Bone marrow smear — 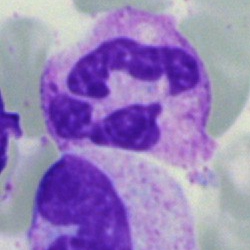

Morphology — neutrophil (segmented).